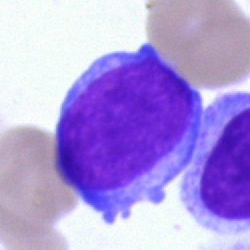

Specimen: bone marrow smear.
Cell: blast.